Bone marrow smear — 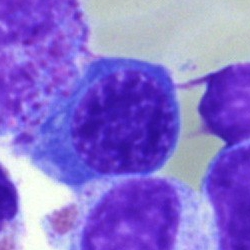
Showing a nucleated red blood cell.